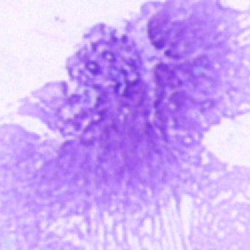
Q: What is shown here?
A: Artefact.